Bone marrow aspirate smear: 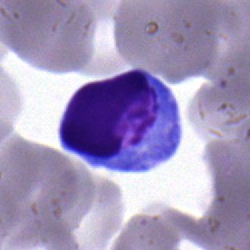

Showing a lymphocyte.